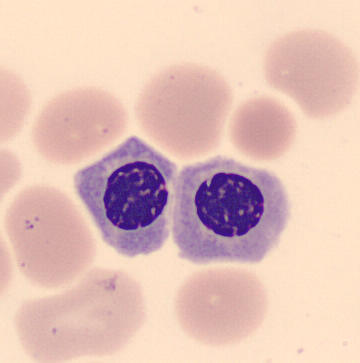

Showing a nucleated red cell. Acquisition: Peripheral blood film.